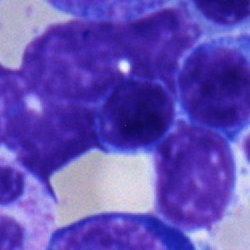 Morphology consistent with an erythroblast.